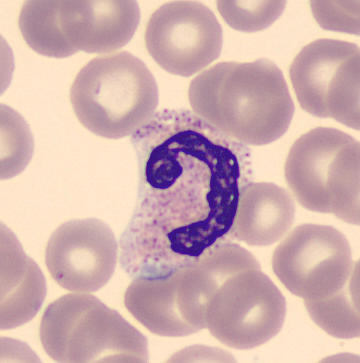
Q: Identify the cell.
A: Neutrophil (band). Peripheral blood smear. 360×363.